Bone marrow smear · 250×250 px: 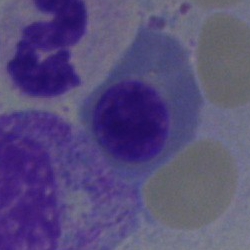
Cell type: nucleated red blood cell.